Bone marrow aspirate smear: 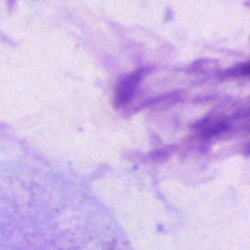
Specimen: bone marrow aspirate smear.
Cell: artefact.